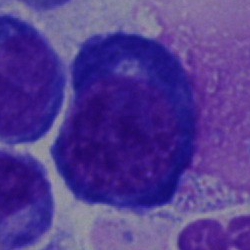

The morphological class is pronormoblast.